Bone marrow smear. May-Grünwald-Giemsa stain. Brightfield microscopy, 40× oil immersion: 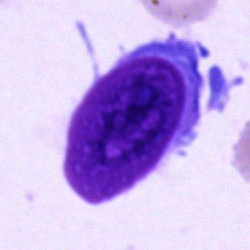Blast.